May-Grünwald-Giemsa stain; bone marrow aspirate smear — 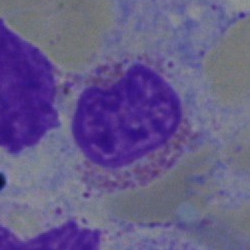 Classification = eosinophil.